Bone marrow aspirate smear.
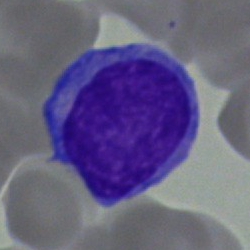Q: What type of cell is this?
A: A blast cell.